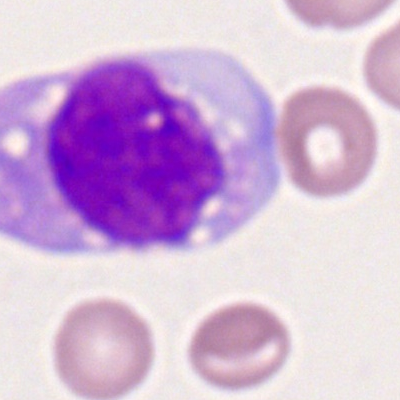

The cell shown is a monocyte.